Bone marrow smear: 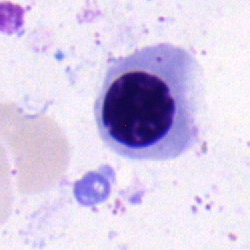 Showing a nucleated red blood cell.